Bone marrow aspirate smear: 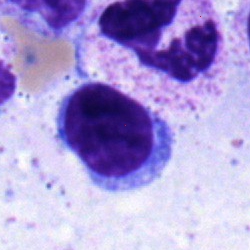 Morphology — lymphocyte.